Bone marrow smear; field centered on one cell
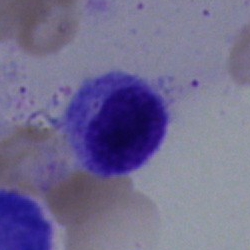
Q: Identify the cell.
A: It is a lymphocyte.